Pappenheim-stained; bone marrow aspirate smear: 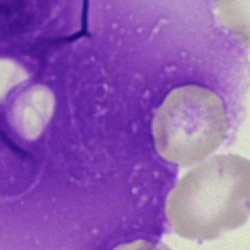
Specimen: bone marrow smear.
Cell: artifact.